Bone marrow aspirate smear. Cropped around one cell — 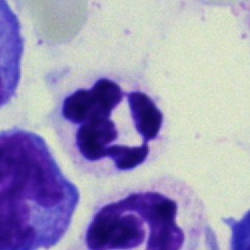
Specimen: bone marrow aspirate smear.
Cell type: polymorphonuclear neutrophil.
Lineage: myeloid.